250×250. May-Grünwald-Giemsa/Pappenheim stain. Bone marrow smear
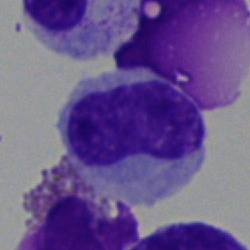
Impression — metamyelocyte.